40× oil immersion · bone marrow smear
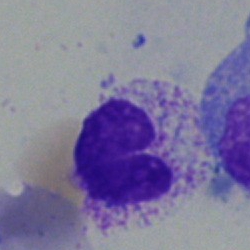Polymorphonuclear neutrophil.